250×250; bone marrow aspirate smear — 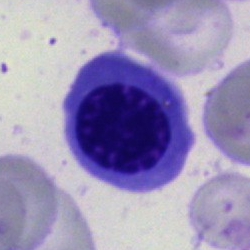

A nucleated red cell.